Bone marrow smear · MGG-stained.
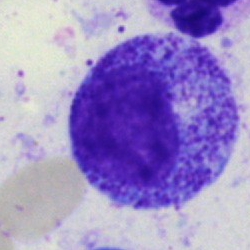 Morphological class — myelocyte.